Cell of interest centered in the field; bone marrow aspirate smear; 250×250 px — 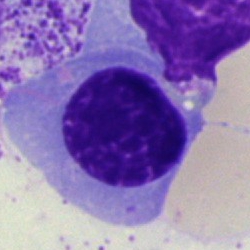
Classification: normoblast.